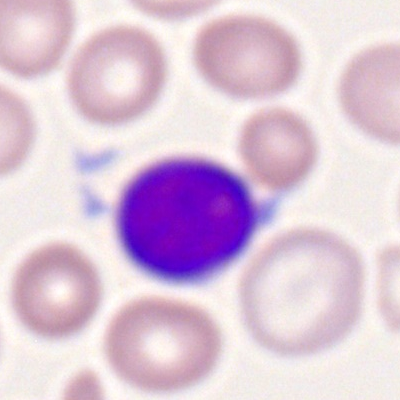

Showing a lymphocyte.